Bone marrow smear
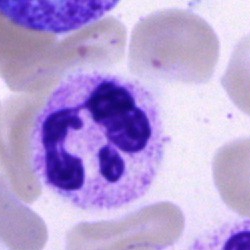 Q: Identify the cell.
A: Segmented neutrophil.